Bone marrow smear: 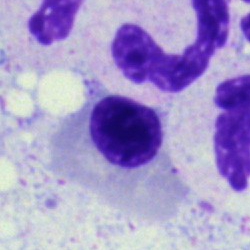 A normoblast.